Bone marrow smear:
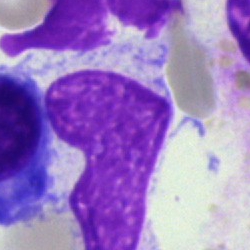
An artefact.